Bone marrow aspirate smear: 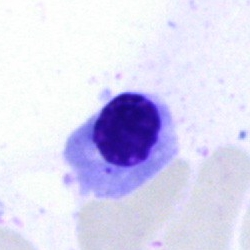

The cell is normoblast.